Bone marrow smear.
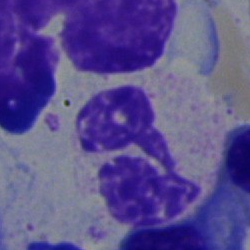Q: What cell is this?
A: It is a neutrophil (segmented).